Bone marrow smear. Single-cell crop. Brightfield microscopy, 40× oil immersion.
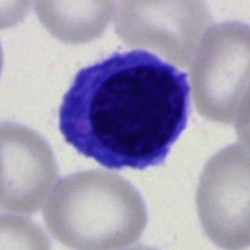

This is a nucleated red cell.